Peripheral blood film:
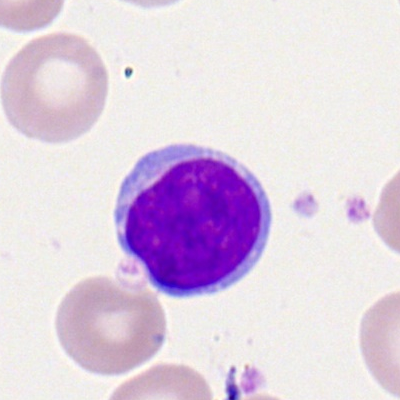

Morphology → typical lymphocyte.